Bone marrow aspirate smear · image size 250×250
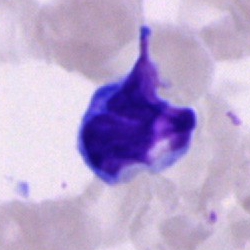 Q: What is shown here?
A: An artifact.